Bone marrow smear.
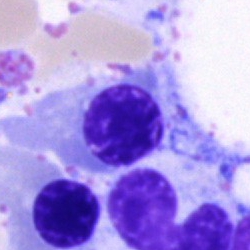

Cell: nucleated red cell.